Bone marrow smear:
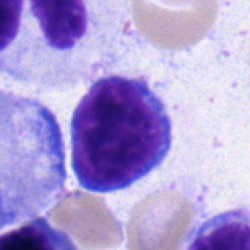
Morphology → lymphocyte.